Bone marrow smear · May-Grünwald-Giemsa stain · 250 by 250 pixels.
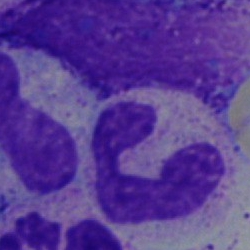 Neutrophil (band).